Bone marrow smear
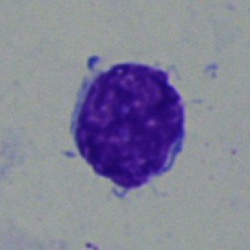Showing a lymphocyte.